Bone marrow aspirate smear — 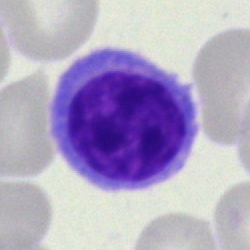 A lymphocyte.